MGG-stained; bone marrow aspirate smear:
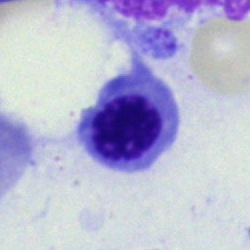

Impression — nucleated red blood cell.